Peripheral blood smear — 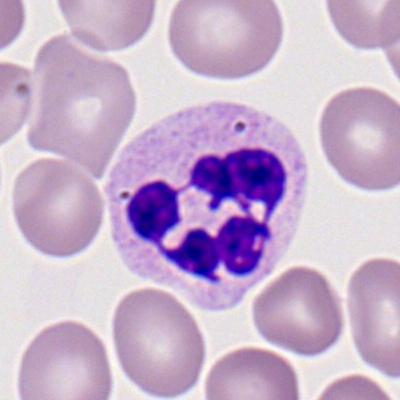
Specimen: peripheral blood smear.
Cell: neutrophil (segmented).